Bone marrow smear
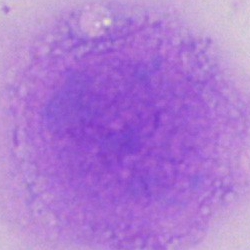 Q: What is shown here?
A: It is an artefact.